Cell of interest centered in the field. Bone marrow aspirate smear.
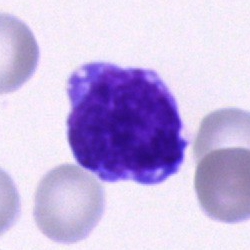Cell = blast.